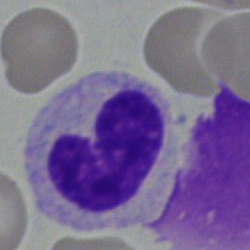

The classification is band-form neutrophil.